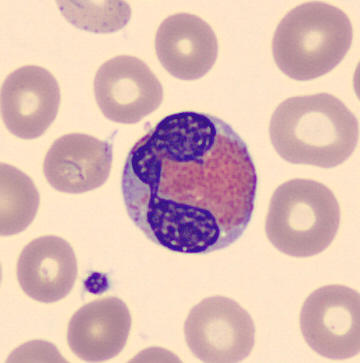Classification — eosinophil.
Preparation: Cropped around one cell. Peripheral blood film. 360×363 px.